Bone marrow aspirate smear: 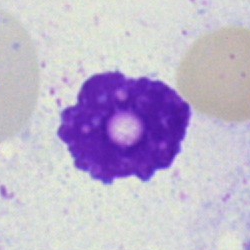Cell at the center identified as an artefact.